Bone marrow aspirate smear. Cell of interest centered in the field — 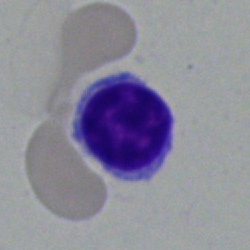
Lymphocyte.